Bone marrow smear — 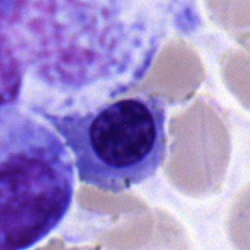Specimen: bone marrow aspirate smear.
Cell: nucleated red blood cell.
Lineage: erythroid.